Bone marrow aspirate smear.
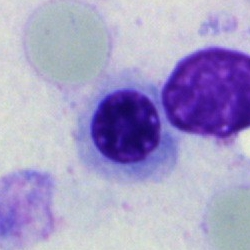 {"cell_type": "normoblast"}